Bone marrow aspirate smear:
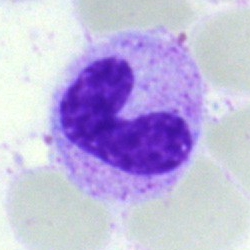 The morphological class is stab cell.